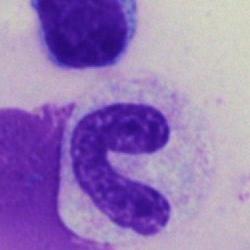Cell type — polymorphonuclear neutrophil.